250×250 · brightfield, 40× oil-immersion objective · bone marrow smear: 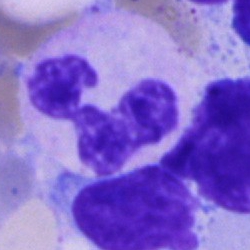Segmented neutrophil.